M8 digital microscope (Precipoint), 100× oil immersion; cropped around one cell; peripheral blood film
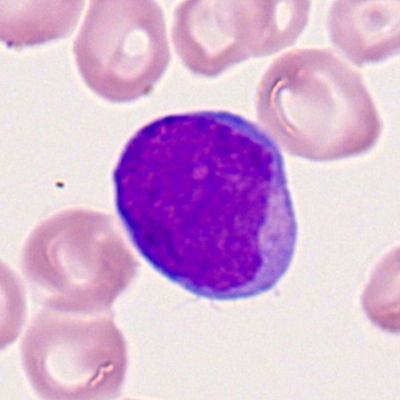
Q: What cell is this?
A: It is a myeloblast.